Bone marrow smear:
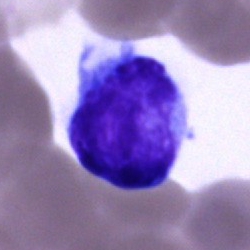Q: What is the morphological classification of this cell?
A: This is a lymphocyte.